Peripheral blood smear:
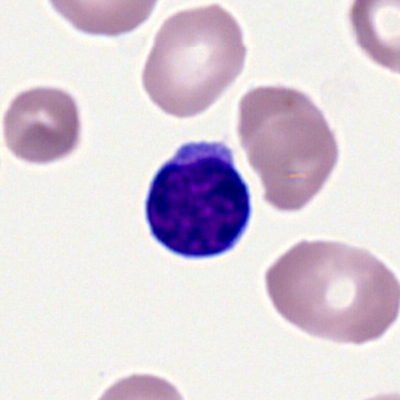

Cell type — typical lymphocyte.